Peripheral blood smear:
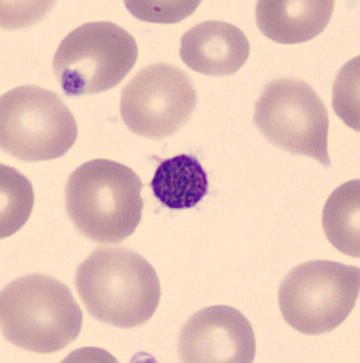 Identified as a platelet.